Bone marrow aspirate smear:
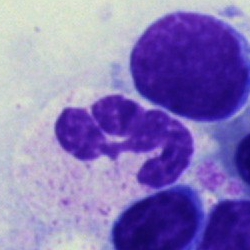Specimen: bone marrow aspirate smear.
Cell: segmented neutrophil.
Lineage: myeloid.